Bone marrow aspirate smear
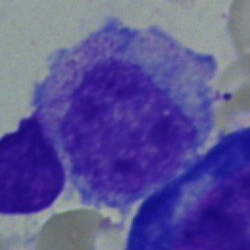
Showing a myelocyte.